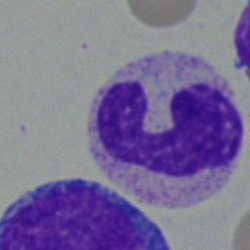 Bone marrow aspirate smear, cell at the center — stab cell.